Peripheral blood smear. Romanowsky-type stain: 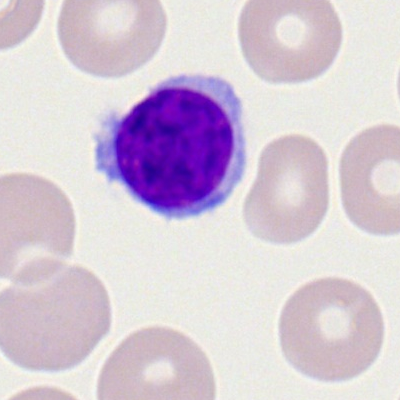 The cell shown is a lymphocyte.